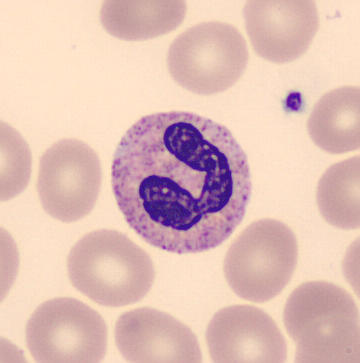 CellaVision DM96 digital cell image · peripheral blood film.

The cell is neutrophil (band).